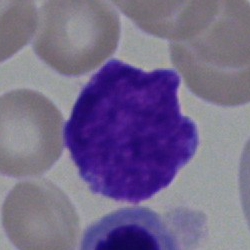
Morphology consistent with a blast cell.